Bone marrow aspirate smear; field centered on one cell
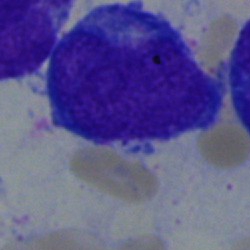Classification = blast.